Bone marrow smear.
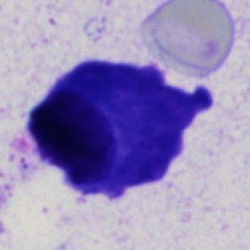
The cell type is plasmacyte.